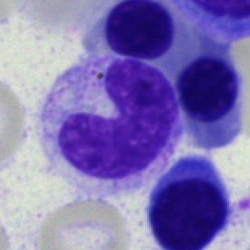 Specimen: bone marrow smear.
Cell type: stab cell.
Lineage: myeloid.